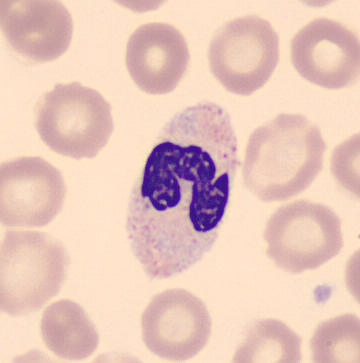 CellaVision DM96 digital cell image. May-Grünwald-Giemsa-stained. Peripheral blood smear.

Q: What cell is this?
A: This is a band-form neutrophil.